May-Grünwald-Giemsa stain. Bone marrow smear — 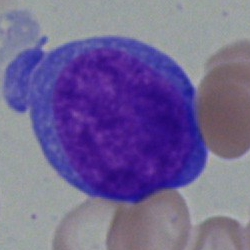The cell is blast cell.